Peripheral blood smear · cropped around one cell:
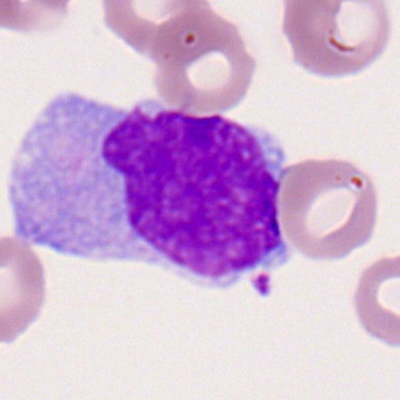

Morphology consistent with a monocyte.